Brightfield microscopy, 40× oil immersion; Pappenheim-stained; bone marrow smear: 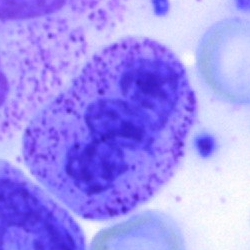
Segmented neutrophil.